Bone marrow smear:
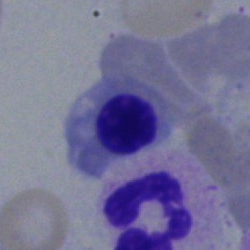

Morphology consistent with a normoblast.